40× oil immersion. Cell of interest centered in the field. Bone marrow aspirate smear
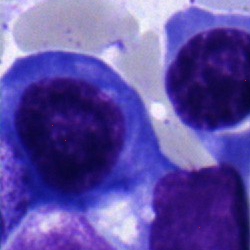

Q: What cell is this?
A: It is a nucleated red cell.